250 by 250 pixels; bone marrow aspirate smear: 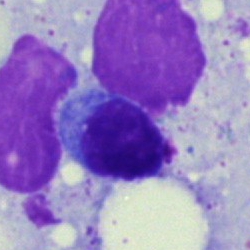Q: What is shown here?
A: This is a lymphocyte.